Bone marrow aspirate smear — 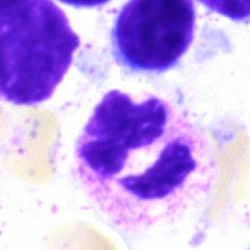

Specimen: bone marrow smear.
Cell: polymorphonuclear neutrophil.